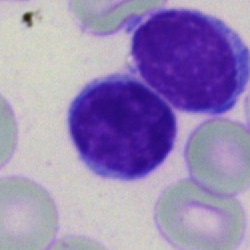Bone marrow smear showing a lymphocyte.